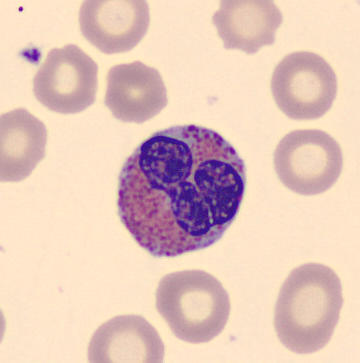 Q: What type of cell is this?
A: Eosinophilic granulocyte. Image: Peripheral blood smear.